May-Grünwald-Giemsa/Pappenheim stain · bone marrow smear — 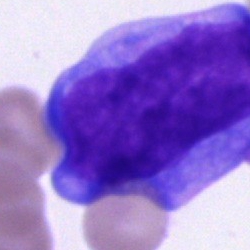

{"cell_type": "blast cell"}